Bone marrow smear: 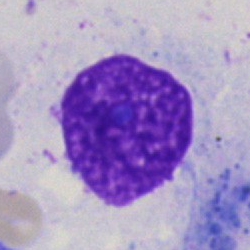

Morphological class — artefact.